May-Grünwald-Giemsa stain · bone marrow aspirate smear:
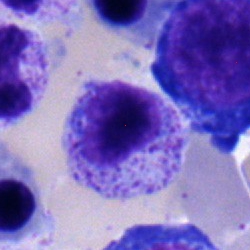
Specimen: bone marrow smear.
Classification: myelocyte.